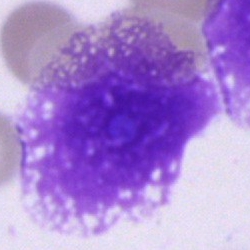
An artifact on a bone marrow smear.